Bone marrow aspirate smear:
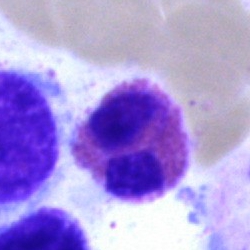
{"cell_type": "eosinophilic granulocyte"}